Romanowsky-stained; peripheral blood film; 400×400:
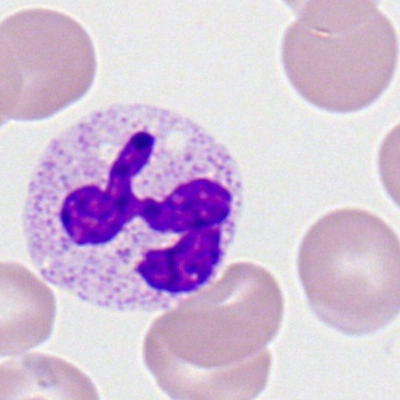
Specimen: peripheral blood film.
Cell type: polymorphonuclear neutrophil.
Lineage: myeloid.